MGG-stained. Bone marrow aspirate smear
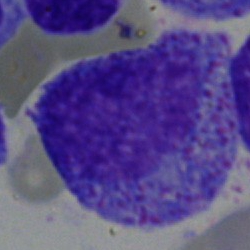Specimen: bone marrow smear.
Cell type: progranulocyte.
Lineage: myeloid.